Bone marrow smear
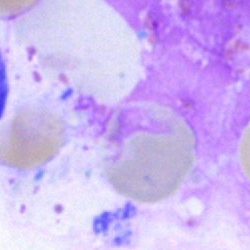
Morphological class = artifact.